Bone marrow aspirate smear; 250×250
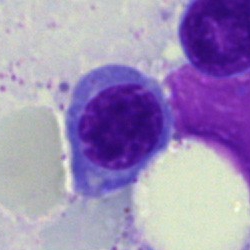 Cell type = nucleated red cell.